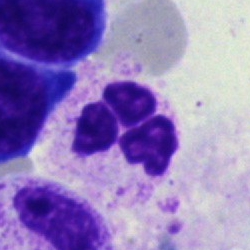Q: What type of cell is this?
A: This is a polymorphonuclear neutrophil.